Image size 250×250 · bone marrow smear.
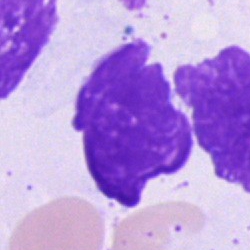

Q: What is shown here?
A: Artefact.